Pappenheim-stained; bone marrow smear.
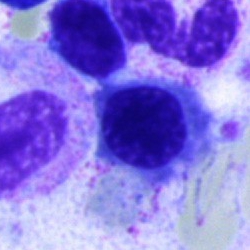 A normoblast.